Cropped around one cell · bone marrow aspirate smear · MGG-stained
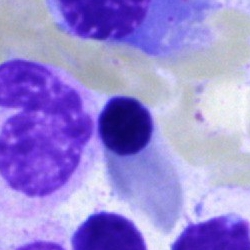
A normoblast.